Bone marrow aspirate smear — 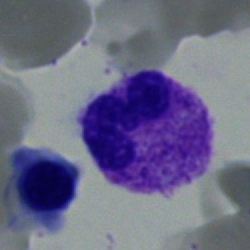
Classification = band-form neutrophil.